Bone marrow smear:
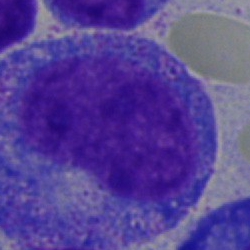 This is a promyelocyte.